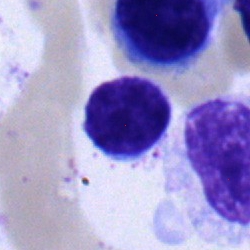
A lymphocyte on a bone marrow smear.